Peripheral blood smear
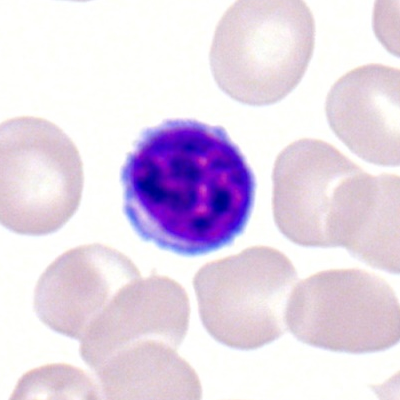

This is a typical lymphocyte.